Bone marrow aspirate smear:
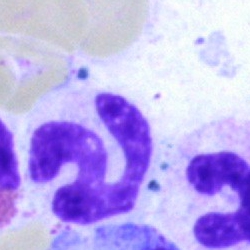 Classification = neutrophil (segmented).